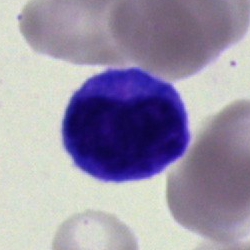
Q: Which cell type is shown here?
A: This is a lymphocyte.